Bone marrow smear
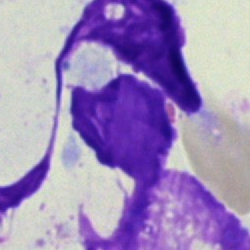
Q: What is shown here?
A: This is an artefact.